250 by 250 pixels. Bone marrow aspirate smear. Cropped around one cell
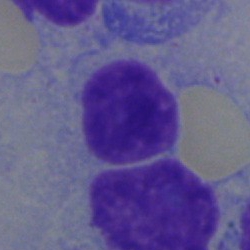A lymphocyte.